Bone marrow aspirate smear.
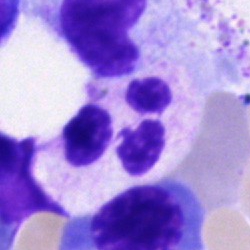 A polymorphonuclear neutrophil.